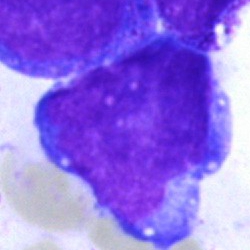

The cell shown is a blast.